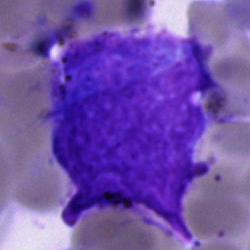
This is an artefact.